Cell of interest centered in the field; bone marrow aspirate smear: 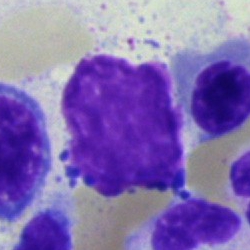 Q: What is shown here?
A: This is an artefact.